Peripheral blood smear:
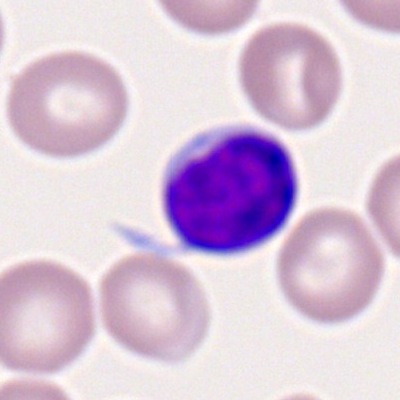Cell type: typical lymphocyte.